Bone marrow smear. May-Grünwald-Giemsa/Pappenheim stain:
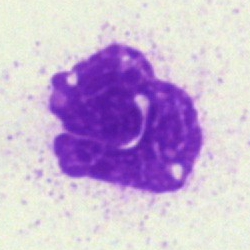This is an artefact.